Bone marrow aspirate smear.
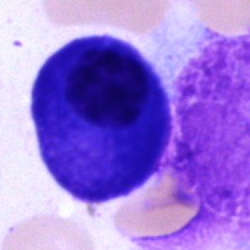

Plasma cell.